Bone marrow aspirate smear. 250×250 px. Brightfield, 40× oil-immersion objective: 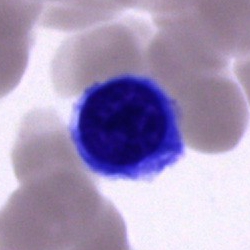 Q: What cell is this?
A: This is a nucleated red blood cell.